Bone marrow smear · 250 by 250 pixels · 40× objective, oil immersion:
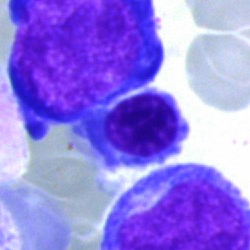

The classification is nucleated red cell.